Bone marrow aspirate smear. May-Grünwald-Giemsa stain — 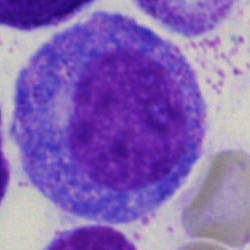 Specimen: bone marrow aspirate smear.
Cell type: promyelocyte.
Lineage: myeloid.